Bone marrow aspirate smear.
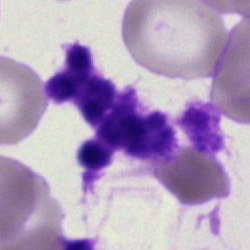The morphological class is artefact.